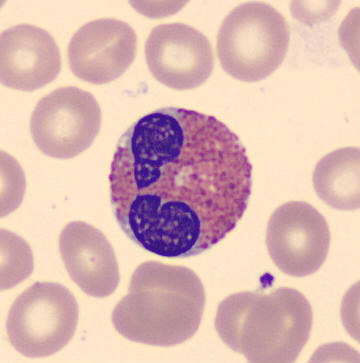

Identified as an eosinophilic granulocyte.
Acquisition: Cell of interest centered in the field. Peripheral blood smear.